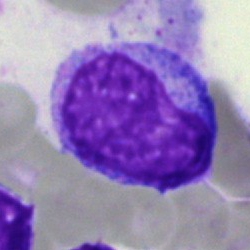Q: What cell is this?
A: A progranulocyte.